Bone marrow aspirate smear: 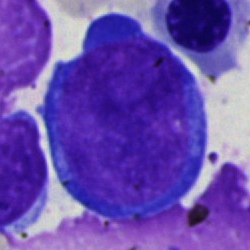

Proerythroblast.